Cropped around one cell; bone marrow aspirate smear; May-Grünwald-Giemsa stain — 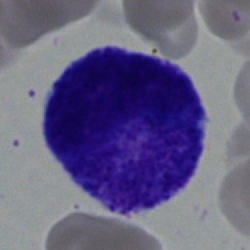 Morphological class — progranulocyte.